Bone marrow aspirate smear — 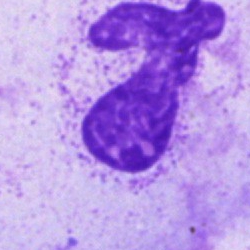

The classification is artefact.